Bone marrow smear · cropped around one cell.
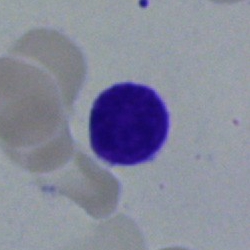 Morphology — lymphocyte.